Bone marrow aspirate smear
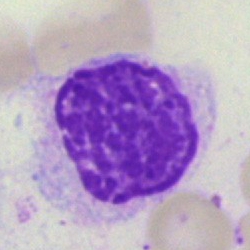Impression — artifact.